250×250 · bone marrow smear: 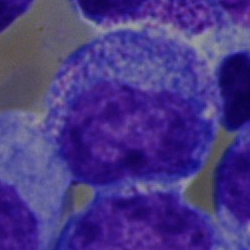

This is a promyelocyte.